Peripheral blood smear; single-cell crop.
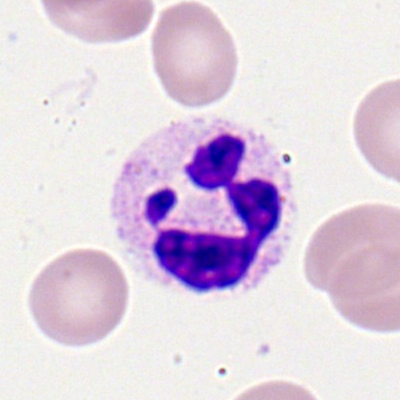 Specimen: peripheral blood smear.
Cell type: segmented neutrophil.